Bone marrow smear — 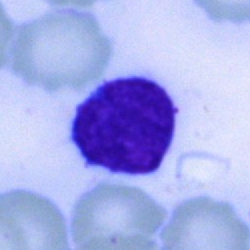 Cell at the center identified as a lymphocyte.